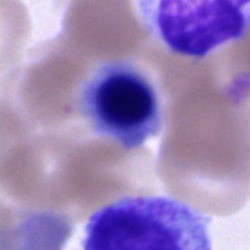An unidentifiable cell on a bone marrow smear.